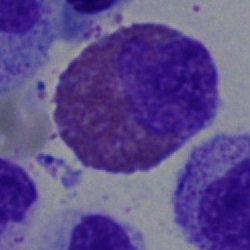 Cell type: eosinophil.